Bone marrow aspirate smear.
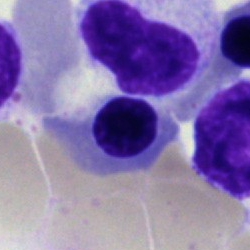

Showing a basophilic granulocyte.